250×250. Bone marrow smear — 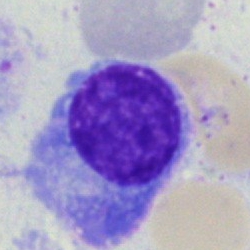 The classification is plasmacyte.